Bone marrow smear: 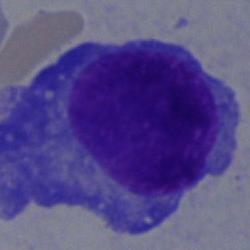Specimen: bone marrow smear.
Cell: plasmacyte.
Lineage: lymphoid.